Bone marrow smear: 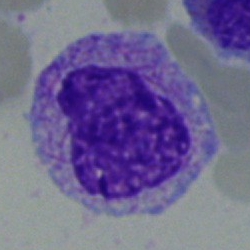The cell is myelocyte.